Bone marrow aspirate smear:
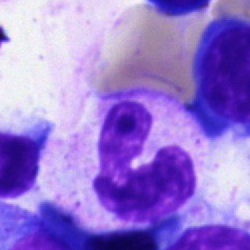Morphological class = polymorphonuclear neutrophil.